Bone marrow aspirate smear:
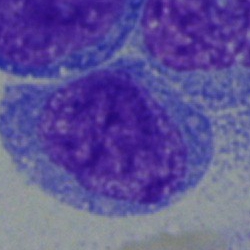 Specimen: bone marrow smear.
Classification: blast.